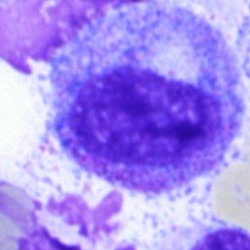

Specimen: bone marrow aspirate smear.
Morphological class: myelocyte.